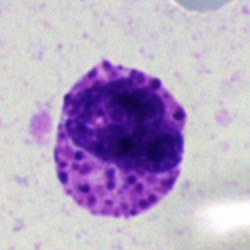 Q: What is shown here?
A: Basophilic granulocyte.